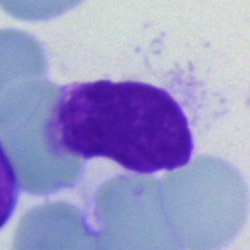

Classification: artefact.